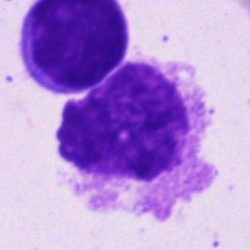

Cell = artefact.